Brightfield microscopy, 40× oil immersion · single-cell crop · bone marrow smear — 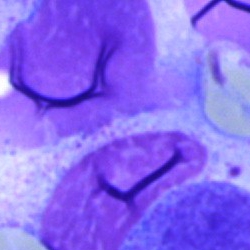
Showing an artifact.